Bone marrow smear:
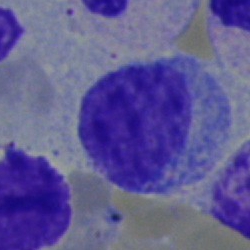
A myelocyte.